Pappenheim-stained · bone marrow aspirate smear:
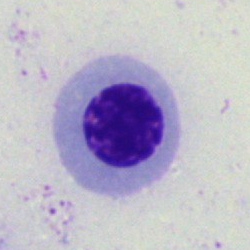

Morphology consistent with a nucleated red cell.